Bone marrow aspirate smear. May-Grünwald-Giemsa/Pappenheim stain: 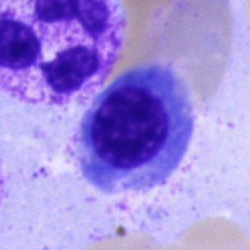 Cell = nucleated red cell.